May-Grünwald-Giemsa stain · bone marrow aspirate smear — 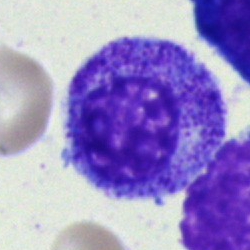
Q: What type of cell is this?
A: Myelocyte.